Peripheral blood smear: 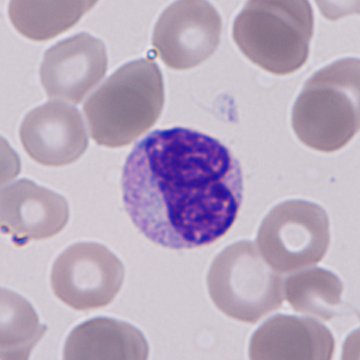Morphology consistent with a granulocyte precursor.